Bone marrow aspirate smear; brightfield, 40× oil-immersion objective; 250 by 250 pixels — 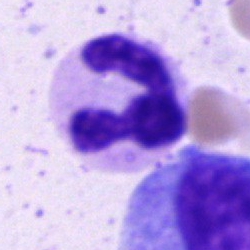
Morphology — neutrophil (segmented).